Bone marrow aspirate smear: 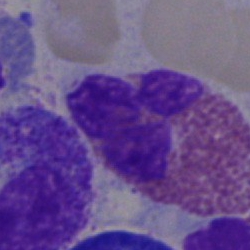{"cell_type": "eosinophilic granulocyte"}